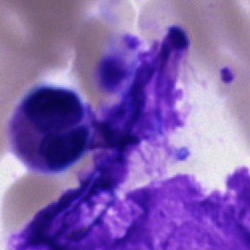Morphology consistent with an artifact.